Brightfield, 40× oil-immersion objective; bone marrow aspirate smear; image size 250×250
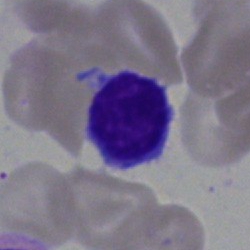Cell: lymphocyte.